Bone marrow aspirate smear
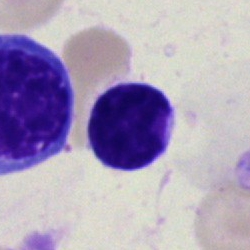Specimen: bone marrow aspirate smear.
Cell: lymphocyte.